Bone marrow smear; 40× oil immersion.
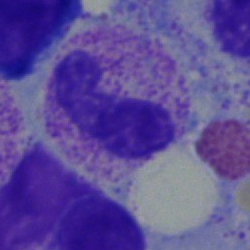 This is a stab cell.